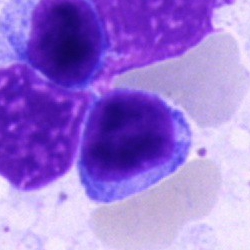
Cell at the center identified as a lymphocyte.